Bone marrow smear; 250×250 px:
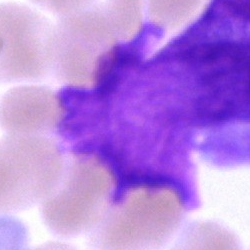Impression → artifact.